Bone marrow aspirate smear · cell of interest centered in the field
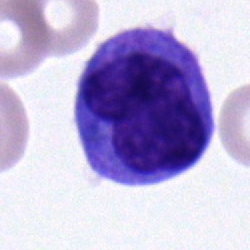Cell at the center identified as a monocyte.